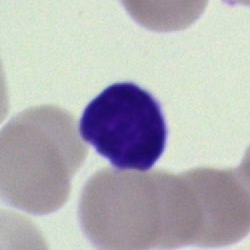Cell at the center identified as a lymphocyte.